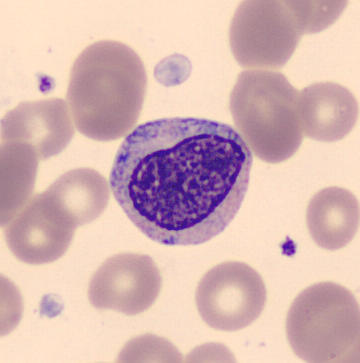 Acquisition: Cropped around one cell.
Specimen: peripheral blood film.
Morphological class: myelocyte.
Lineage: myeloid.